Bone marrow aspirate smear. Cell of interest centered in the field: 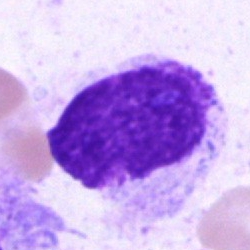 Specimen: bone marrow aspirate smear.
Cell: artifact.